Bone marrow aspirate smear: 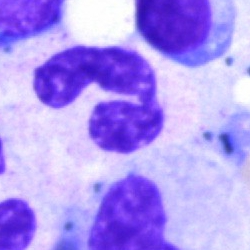
Q: What type of cell is this?
A: This is a segmented neutrophil.